Bone marrow smear:
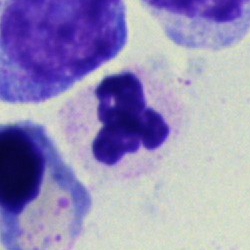Morphology → segmented neutrophil.